Peripheral blood film: 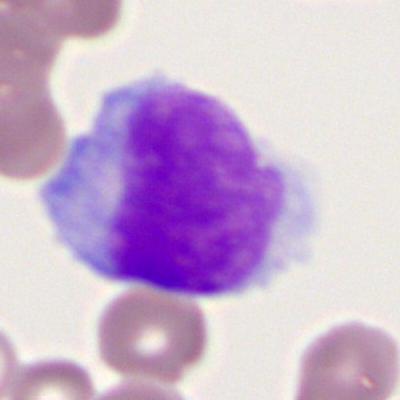
Q: Which cell type is shown here?
A: A monocyte.